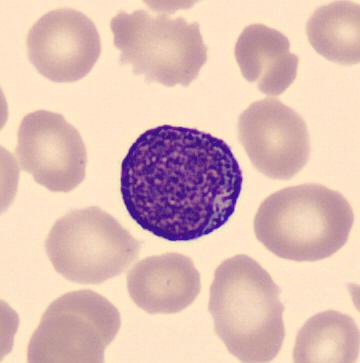

Morphology — progranulocyte.
Image: Peripheral blood film.